Brightfield, 40× oil-immersion objective; bone marrow aspirate smear; image size 250×250 — 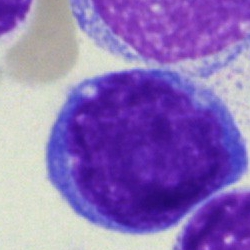 {"cell_type": "blast cell"}